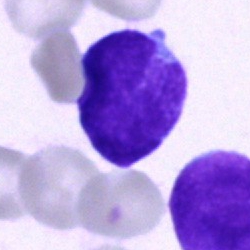Specimen: bone marrow aspirate smear.
Morphological class: blast.